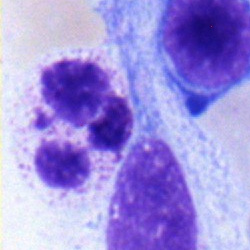 Showing a polymorphonuclear neutrophil.